Bone marrow smear — 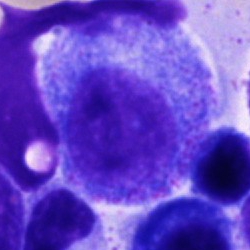
Promyelocyte.